Bone marrow smear:
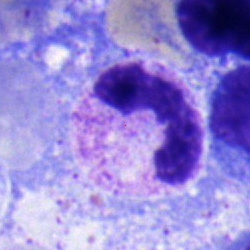 Q: What cell is this?
A: It is a band neutrophil.